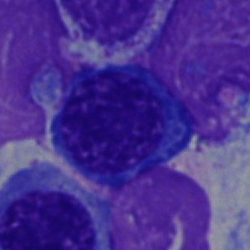
Morphology consistent with an erythroblast.